Bone marrow aspirate smear:
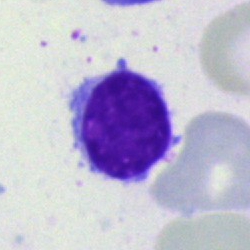
Specimen: bone marrow smear.
Cell: lymphocyte.
Lineage: lymphoid.